Bone marrow aspirate smear — 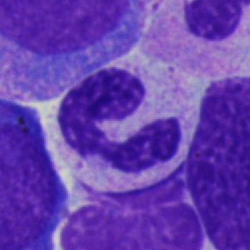Q: What is shown here?
A: A segmented neutrophil.